Bone marrow aspirate smear; 40× oil immersion — 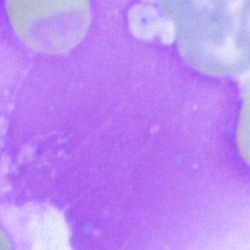
Q: What is shown here?
A: It is an artefact.